Bone marrow aspirate smear: 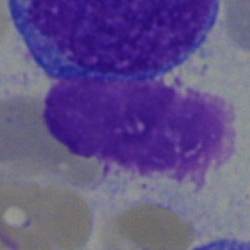 Impression — artefact.